250×250 px. May-Grünwald-Giemsa/Pappenheim stain. Bone marrow aspirate smear
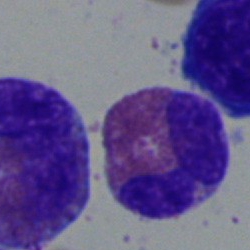Cell = eosinophilic granulocyte.